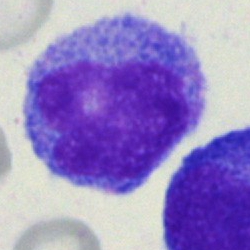

Cell type — progranulocyte.